Field centered on one cell; bone marrow aspirate smear — 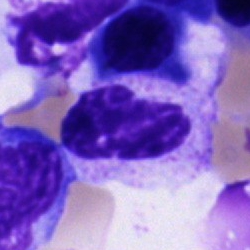

Q: Identify the cell.
A: This is an unidentifiable cell.